250×250 · bone marrow smear
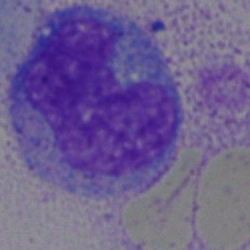

Specimen: bone marrow smear.
Cell type: monocyte.
Lineage: myeloid.